Single-cell crop. Bone marrow smear.
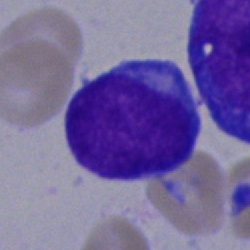

The classification is blast.